Bone marrow smear
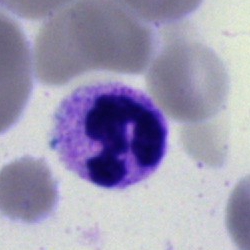
Q: Which cell type is shown here?
A: This is a neutrophil (segmented).